Pappenheim-stained · bone marrow smear — 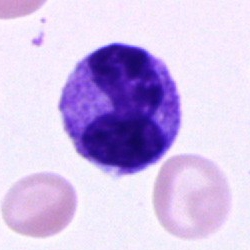 Classification = polymorphonuclear neutrophil.